Bone marrow aspirate smear. 250×250 px: 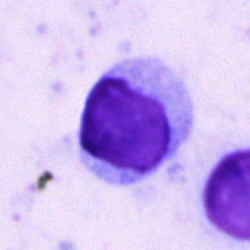 Showing a lymphocyte.